M8 digital microscope (Precipoint), 100× oil immersion; single-cell crop; peripheral blood smear.
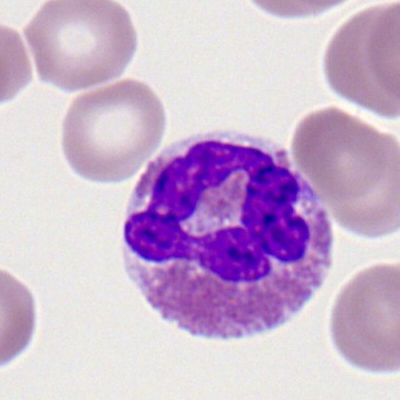 Classification = eosinophilic granulocyte.